Field centered on one cell · bone marrow aspirate smear: 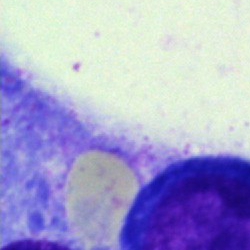
Specimen: bone marrow smear.
Classification: artifact.